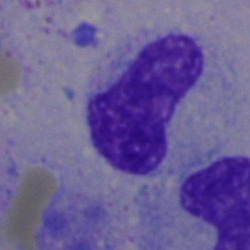
Impression — stab cell.